Single-cell crop. Image size 250×250. Bone marrow smear
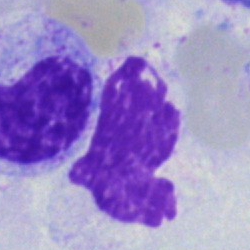

Q: What is shown here?
A: Artefact.